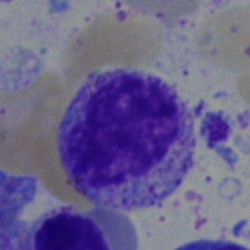Single-cell crop from a bone marrow smear: myelocyte.